250×250. Bone marrow aspirate smear. Cropped around one cell.
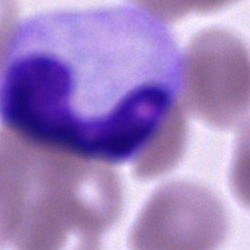
A band-form neutrophil.